Bone marrow smear — 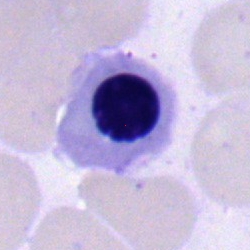
A nucleated red blood cell.